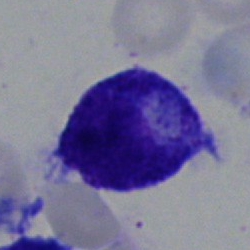
Showing a promyelocyte.